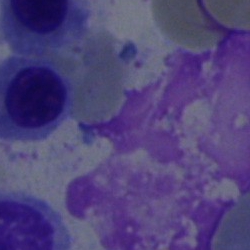

Q: What is shown here?
A: This is an artefact.